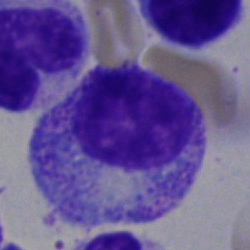
Q: What is the morphological classification of this cell?
A: It is a promyelocyte.